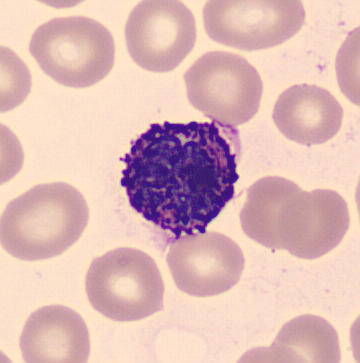Identified as a basophilic granulocyte.